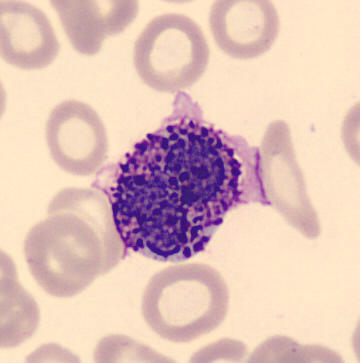

Acquisition: 360 by 363 pixels. Specimen: peripheral blood smear.
Morphological class: basophilic granulocyte.
Lineage: myeloid.